Bone marrow aspirate smear — 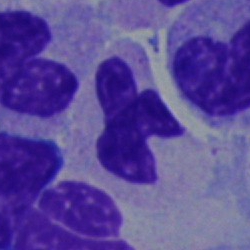 Classification = neutrophil (segmented).